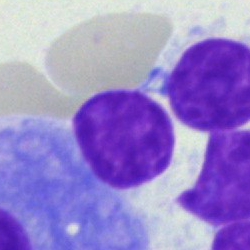

Q: Which cell type is shown here?
A: Lymphocyte.